Bone marrow aspirate smear. May-Grünwald-Giemsa stain. 250×250: 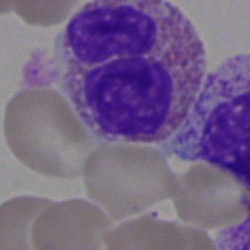

Impression → eosinophil.